Bone marrow smear
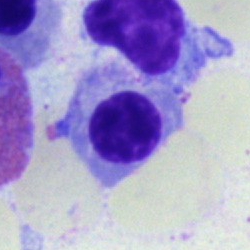Cell type — erythroblast.